Bone marrow aspirate smear.
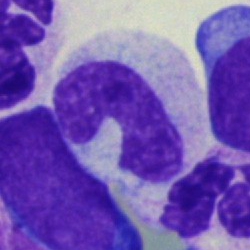 A band-form neutrophil.